Peripheral blood smear. Cropped around one cell — 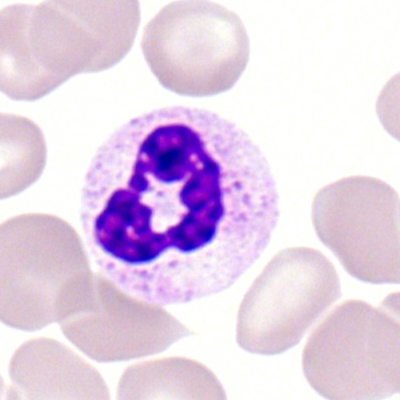
Cell — segmented neutrophil.